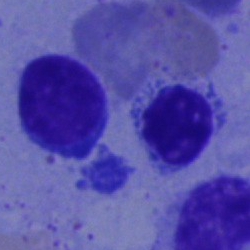Classification — lymphocyte.